Bone marrow aspirate smear · field centered on one cell
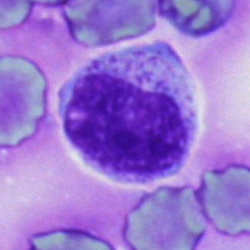Cell type — myelocyte.